Bone marrow aspirate smear; May-Grünwald-Giemsa/Pappenheim stain; image size 250×250.
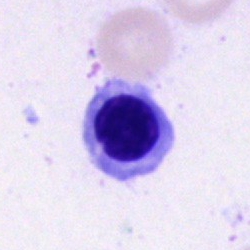

Morphological class — nucleated red blood cell.